Cropped around one cell; peripheral blood smear; 400×400 px:
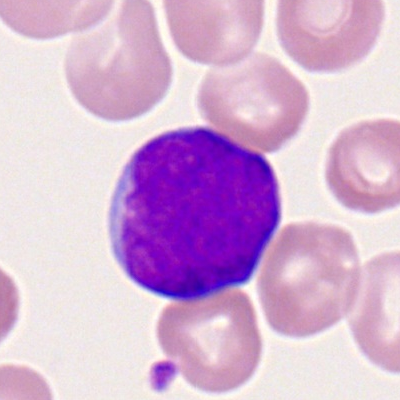 Q: Identify the cell.
A: A myeloblast.